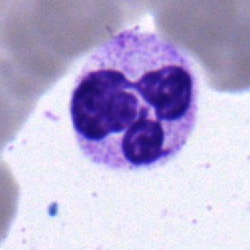
Morphology — polymorphonuclear neutrophil.